Brightfield, 40× oil-immersion objective. Bone marrow smear. 250 by 250 pixels — 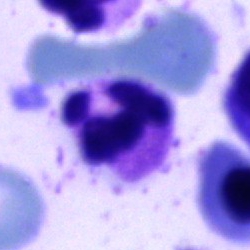 {"cell_type": "neutrophil (segmented)"}